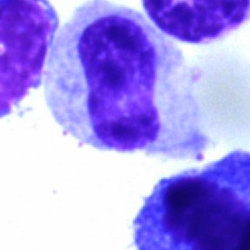
Stab cell.